Bone marrow aspirate smear: 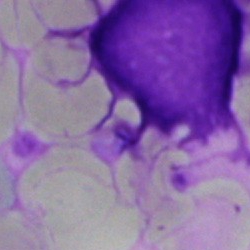
This is an artifact.